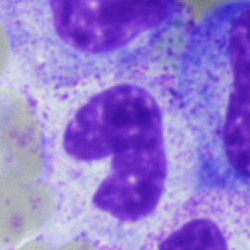 Specimen: bone marrow smear.
Classification: band neutrophil.
Lineage: myeloid.